Brightfield microscopy, 40× oil immersion. 250×250. Bone marrow smear — 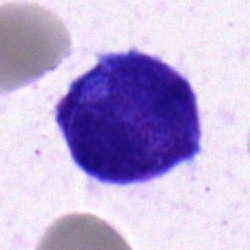 Showing a blast.